Bone marrow aspirate smear
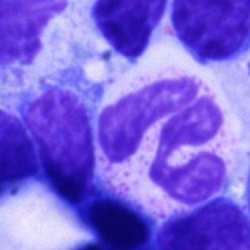
Classification: polymorphonuclear neutrophil.